Bone marrow aspirate smear. Cropped around one cell.
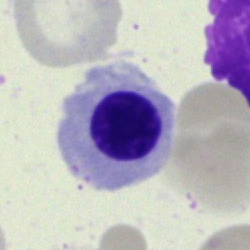Morphology — erythroblast.